Bone marrow aspirate smear: 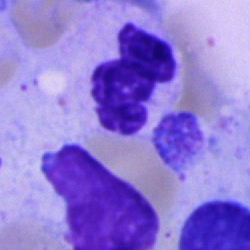Impression → neutrophil (segmented).